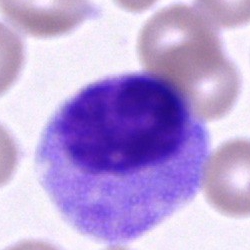

The classification is unidentifiable cell.